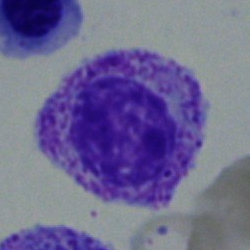Cell — myelocyte.